Bone marrow smear
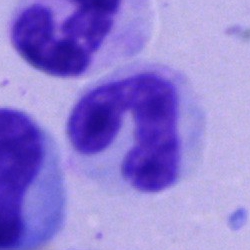
Q: What is shown here?
A: It is a band-form neutrophil.